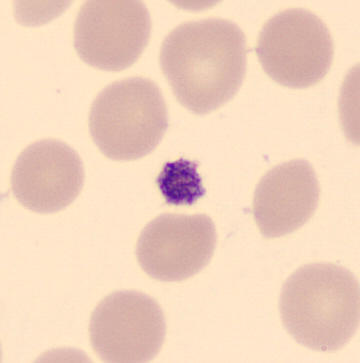
Peripheral blood film.
Impression → thrombocyte.